Bone marrow aspirate smear — 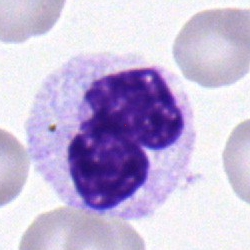A polymorphonuclear neutrophil.